Bone marrow aspirate smear. Single-cell crop.
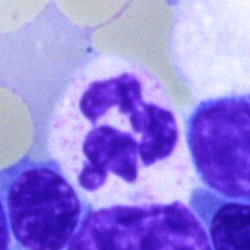

A segmented neutrophil.